May-Grünwald-Giemsa/Pappenheim stain. Bone marrow smear
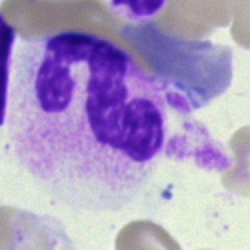 Q: What cell is this?
A: A segmented neutrophil.